Bone marrow smear
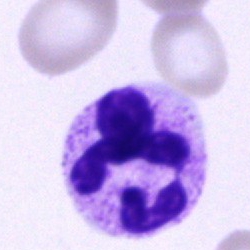Cell type — polymorphonuclear neutrophil.